Brightfield, 40× oil-immersion objective. Single-cell crop. Bone marrow aspirate smear — 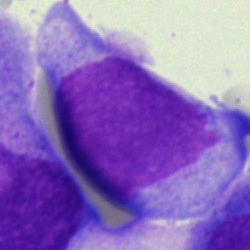

Impression → blast cell.